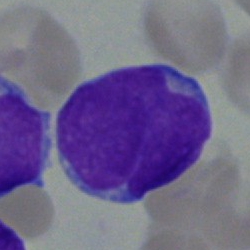
Morphology → blast.